Bone marrow smear — 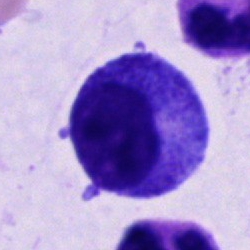

Impression — progranulocyte.